Bone marrow aspirate smear — 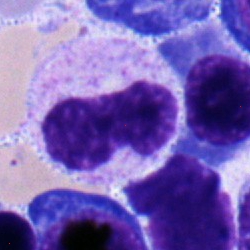

Specimen: bone marrow smear.
Cell: band-form neutrophil.
Lineage: myeloid.